Bone marrow aspirate smear — 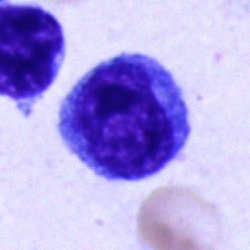
Classification — blast cell.